Bone marrow smear.
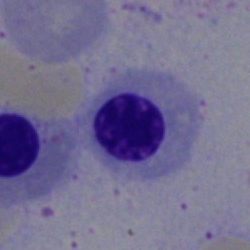Nucleated red cell.